Peripheral blood film: 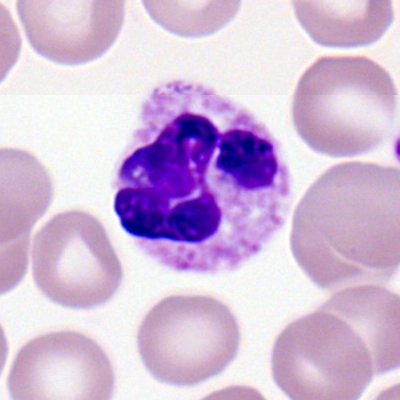

{"cell_type": "segmented neutrophil", "lineage": "myeloid"}